May-Grünwald-Giemsa stain · bone marrow aspirate smear: 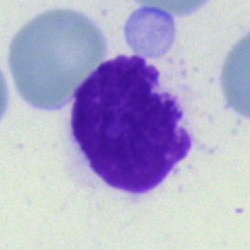
Morphology consistent with an artefact.